Bone marrow aspirate smear: 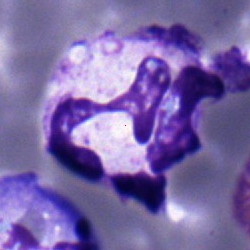

Morphology — neutrophil (segmented).